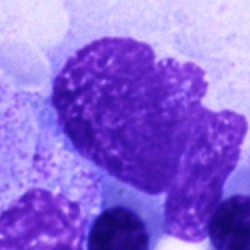
Bone marrow aspirate smear, cell at the center — artifact.